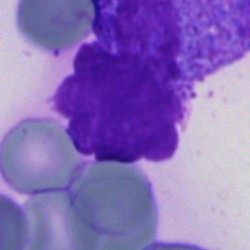Single-cell crop from a bone marrow smear: artifact.